Image size 250×250 · 40× oil immersion · bone marrow smear
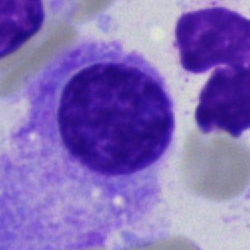Specimen: bone marrow aspirate smear.
Morphological class: plasmacyte.